MGG-stained. Brightfield microscopy, 40× oil immersion. Bone marrow aspirate smear.
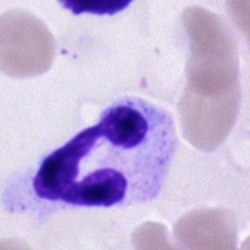

Impression → neutrophil (segmented).